Bone marrow smear — 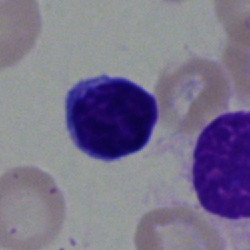Impression — lymphocyte.